Brightfield, 40× oil-immersion objective; bone marrow aspirate smear; field centered on one cell: 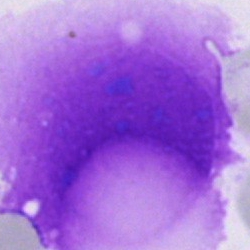Classification = artifact.